Bone marrow aspirate smear — 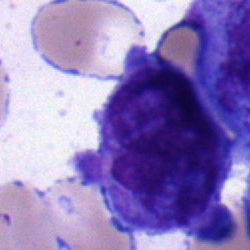

This is a blast cell.